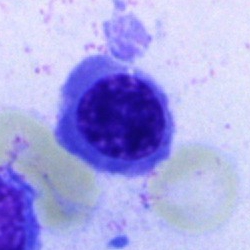Cell type — neutrophil (segmented).